250×250 · MGG-stained · bone marrow aspirate smear
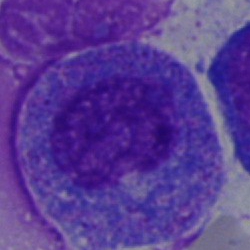
Q: Which cell type is shown here?
A: This is a promyelocyte.